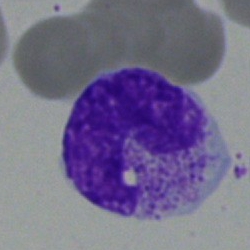This is a band neutrophil.